Peripheral blood smear
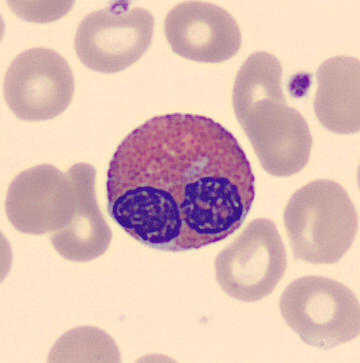Cell type = eosinophilic granulocyte.